Bone marrow aspirate smear
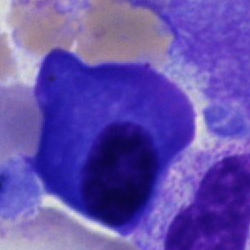

The cell type is plasmacyte.